Bone marrow smear:
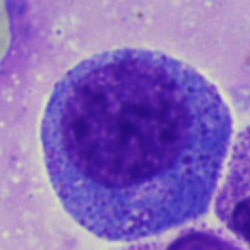
Specimen: bone marrow smear.
Cell type: promyelocyte.